Bone marrow smear:
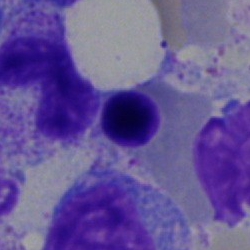

Specimen: bone marrow aspirate smear.
Classification: nucleated red blood cell.